Bone marrow aspirate smear. Cropped around one cell
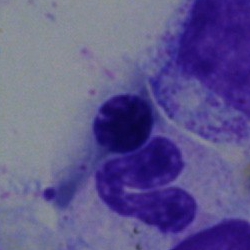The cell shown is a polymorphonuclear neutrophil.